Bone marrow smear: 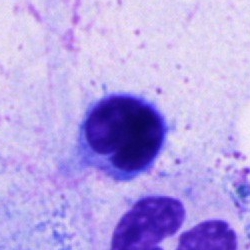 Cell = lymphocyte.